Bone marrow smear:
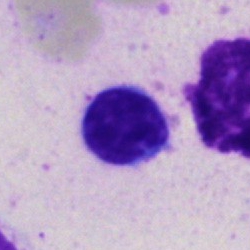
Showing a plasma cell.